Brightfield microscopy, 40× oil immersion · bone marrow aspirate smear: 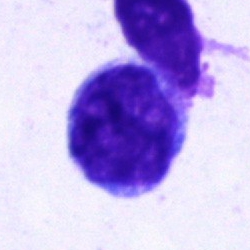 The morphological class is blast.